Cropped around one cell; peripheral blood film — 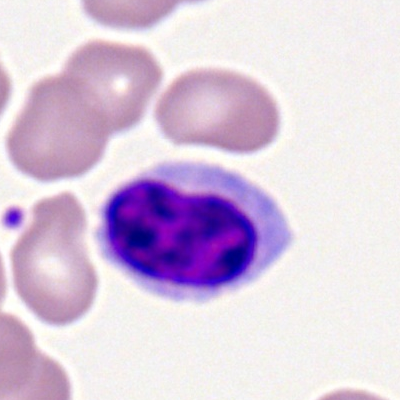Cell type — typical lymphocyte.